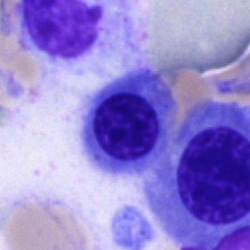

Specimen: bone marrow aspirate smear.
Cell type: nucleated red blood cell.
Lineage: erythroid.